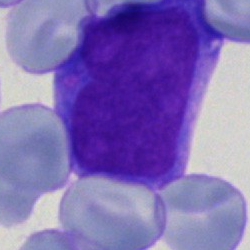

Q: What cell is this?
A: This is a blast cell.